Bone marrow aspirate smear. 250 by 250 pixels. Pappenheim-stained.
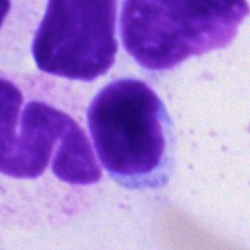Q: Which cell type is shown here?
A: This is a lymphocyte.